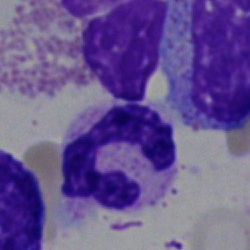
Polymorphonuclear neutrophil.